Field centered on one cell; bone marrow aspirate smear; 40× oil immersion — 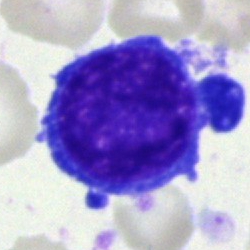

Q: What is shown here?
A: It is a pronormoblast.